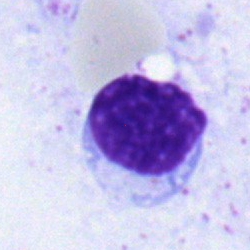 A lymphocyte on a bone marrow smear.